Image size 250×250 · field centered on one cell · bone marrow smear:
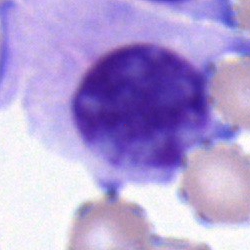

Q: Which cell type is shown here?
A: This is a lymphocyte.